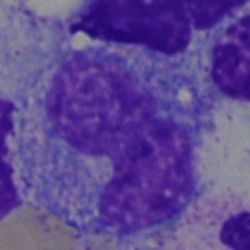This is a monocyte.